400×400; peripheral blood smear; Romanowsky-stained — 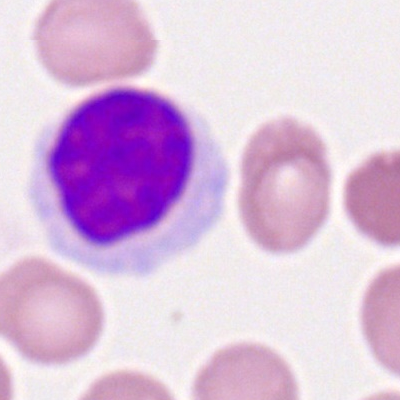

Specimen: peripheral blood film.
Cell type: typical lymphocyte.